Peripheral blood film — 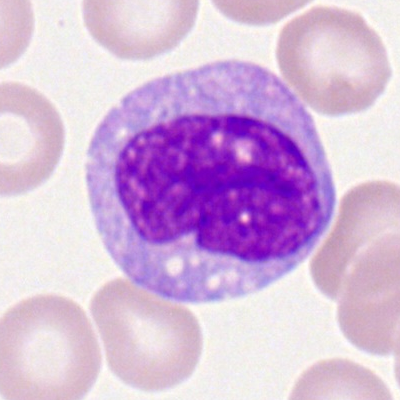 A monocyte.